Bone marrow smear:
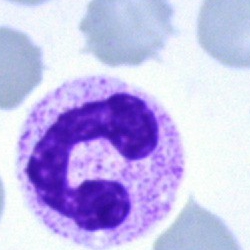
Q: What type of cell is this?
A: It is a neutrophil (segmented).